Bone marrow aspirate smear.
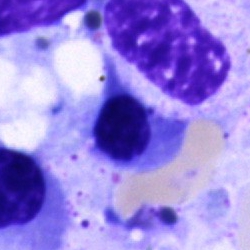The cell shown is an artefact.